May-Grünwald-Giemsa stain. Single-cell crop. Bone marrow aspirate smear — 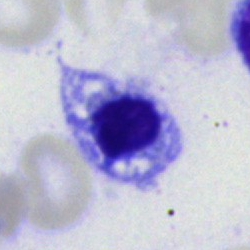Specimen: bone marrow smear.
Classification: erythroblast.
Lineage: erythroid.